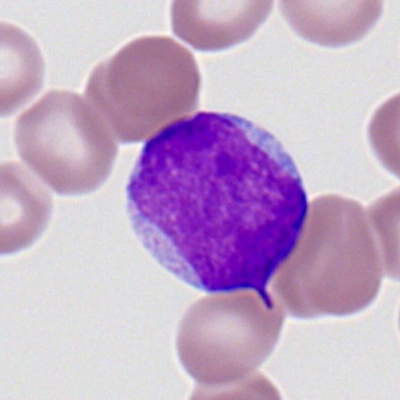 Cell type — myeloblast.